Bone marrow aspirate smear
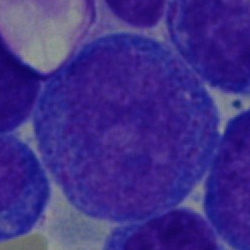Cell type — promyelocyte.